Bone marrow smear
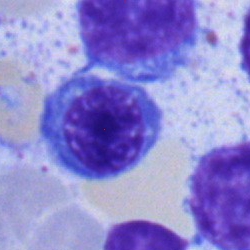

Showing a lymphocyte.